Cropped around one cell. Bone marrow aspirate smear:
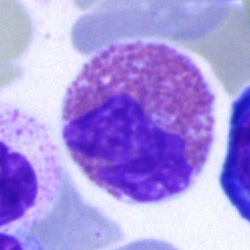The classification is eosinophil.